Bone marrow smear
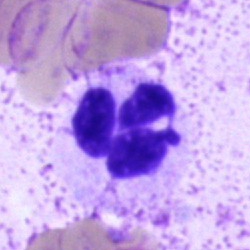 Morphology consistent with a neutrophil (segmented).